Field centered on one cell · Pappenheim-stained · bone marrow aspirate smear — 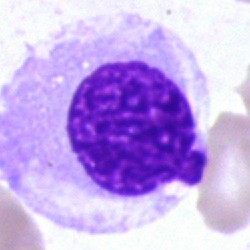 Cell = artifact.